MGG-stained; bone marrow aspirate smear; 250×250 px
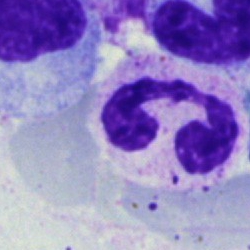Impression → polymorphonuclear neutrophil.